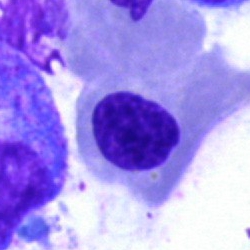The cell is erythroblast.